Bone marrow smear.
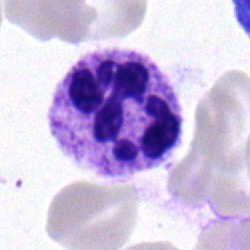
This is a segmented neutrophil.